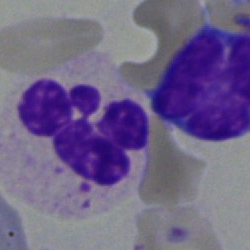 Classification — segmented neutrophil.